Image size 250×250. Cell of interest centered in the field. Bone marrow smear: 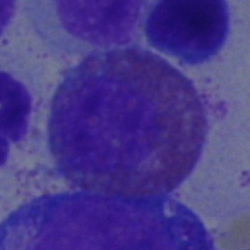Q: What is the morphological classification of this cell?
A: Eosinophilic granulocyte.